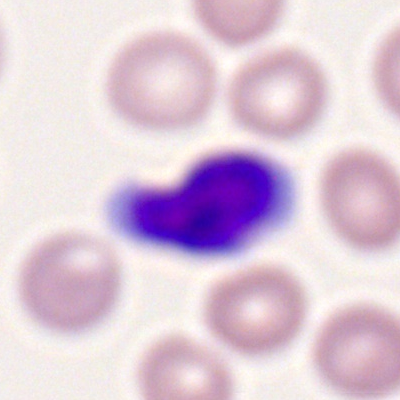

Impression — lymphocyte.